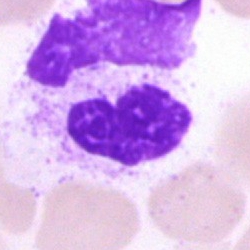

Impression — artifact.